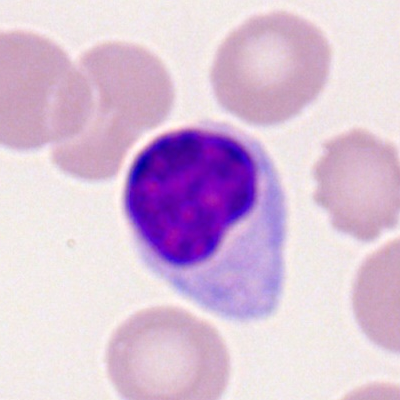 Morphology → typical lymphocyte.